Bone marrow aspirate smear.
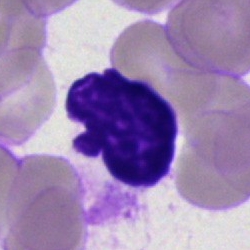 Artifact.